Bone marrow smear
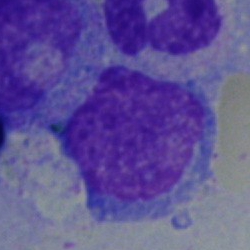 Q: What cell is this?
A: It is a blast.